Brightfield microscopy, 40× oil immersion; bone marrow smear: 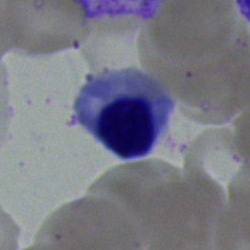 Q: Identify the cell.
A: This is a nucleated red cell.